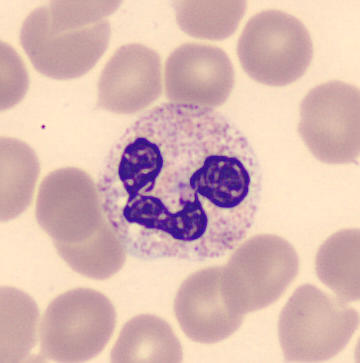
Q: Which cell type is shown here?
A: It is a segmented neutrophil.
Image: Peripheral blood film.